Peripheral blood smear. Cell of interest centered in the field.
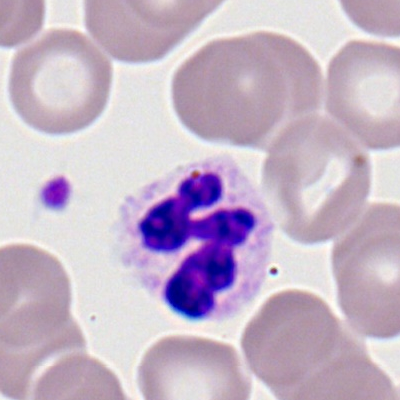

Impression → neutrophil (segmented).